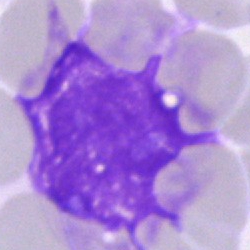
Cell = artefact.